Bone marrow smear: 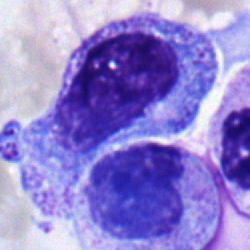

A myelocyte.